Bone marrow aspirate smear:
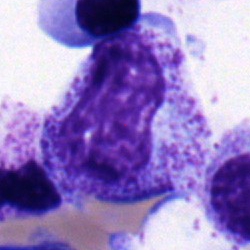 Cell at the center identified as a promyelocyte.